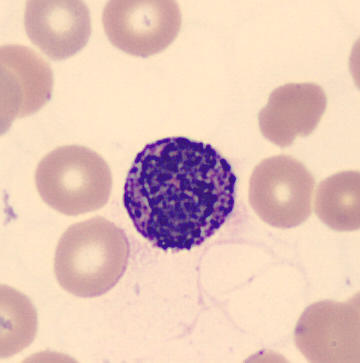Preparation: Peripheral blood smear.
Cell = basophil.